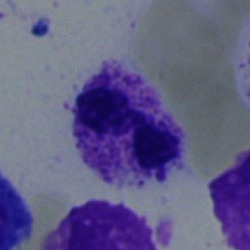

A segmented neutrophil on a bone marrow smear.